Bone marrow aspirate smear:
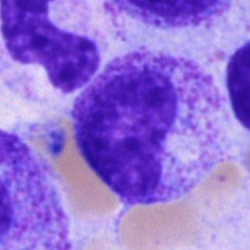Q: What is the morphological classification of this cell?
A: Myelocyte.